MGG-stained; bone marrow smear: 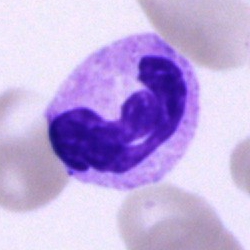This is a segmented neutrophil.